Bone marrow aspirate smear; 250×250 px; single-cell crop:
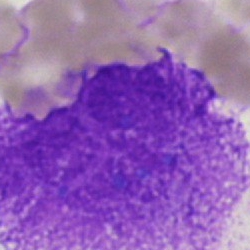
Morphological class = artefact.